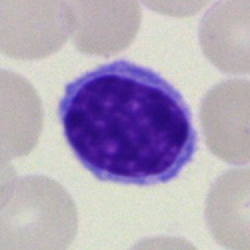 Cell — lymphocyte.